Peripheral blood smear: 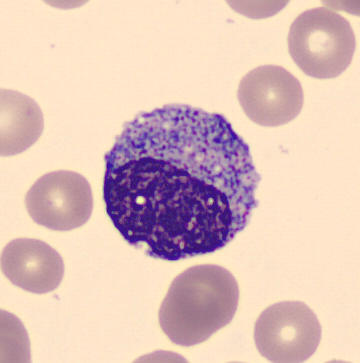

{"cell_type": "myelocyte"}